Bone marrow aspirate smear; MGG-stained:
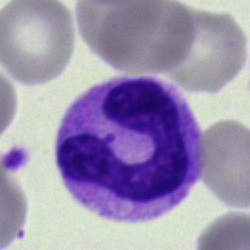
Cell type: band-form neutrophil.